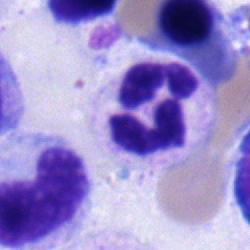

Showing a neutrophil (segmented).